Bone marrow smear: 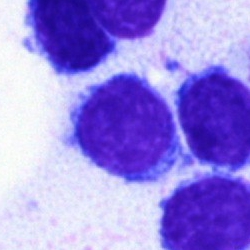
{"cell_type": "lymphocyte"}